Cell of interest centered in the field; brightfield, 40× oil-immersion objective; bone marrow smear — 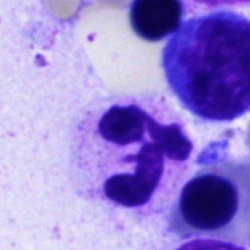 Impression — neutrophil (segmented).